Bone marrow aspirate smear:
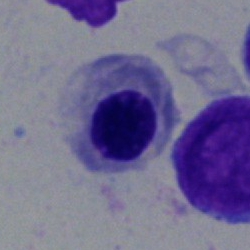

Cell — normoblast.